Bone marrow smear:
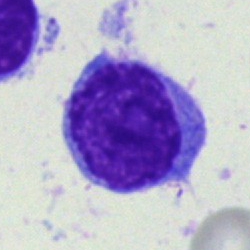
Cell = lymphocyte.